Bone marrow aspirate smear
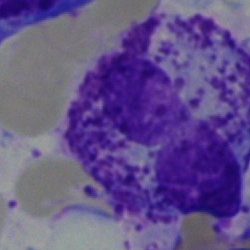
The cell type is cell not matching the other categories.